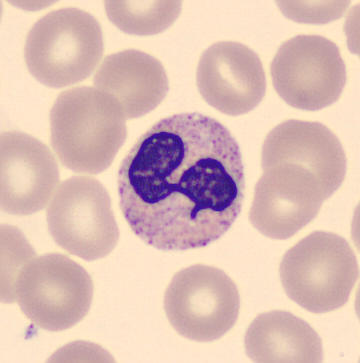
Morphology consistent with a polymorphonuclear neutrophil. Acquisition: May-Grünwald-Giemsa-stained · peripheral blood film · cell of interest centered in the field.